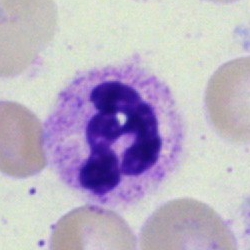 Bone marrow smear showing a segmented neutrophil.